250×250 · bone marrow smear · cell of interest centered in the field
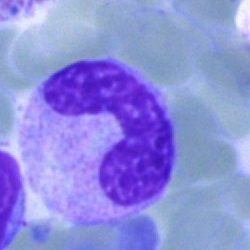

Q: What is the morphological classification of this cell?
A: It is a band-form neutrophil.